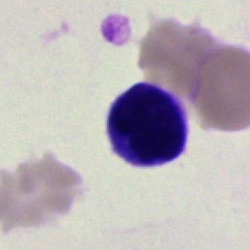 Cell type — artifact.